Bone marrow smear
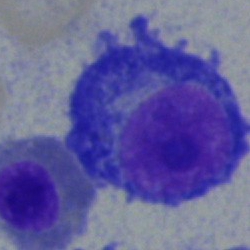Morphology consistent with a plasmacyte.